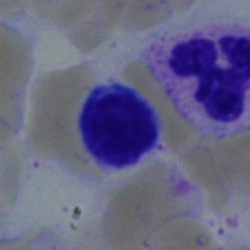 {"cell_type": "lymphocyte", "lineage": "lymphoid"}